Bone marrow aspirate smear — 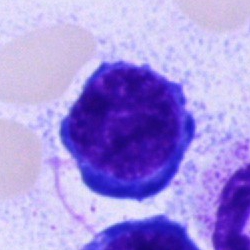Q: What cell is this?
A: It is a lymphocyte.